Bone marrow smear; 250 by 250 pixels: 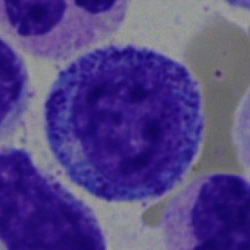

Cell type — progranulocyte.